Bone marrow aspirate smear — 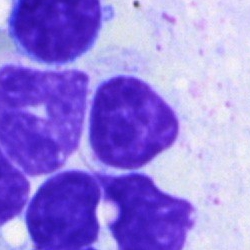 Morphological class = artefact.